Bone marrow smear — 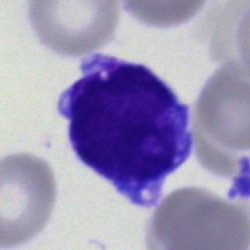
Specimen: bone marrow smear.
Cell: blast.